Bone marrow smear
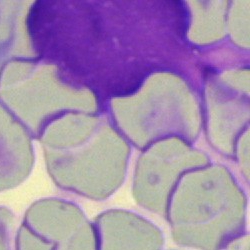
Specimen: bone marrow smear.
Cell type: artifact.